Field centered on one cell · bone marrow aspirate smear — 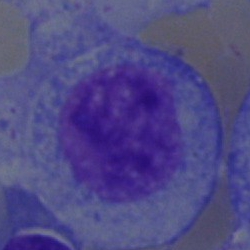 Morphology — myelocyte.